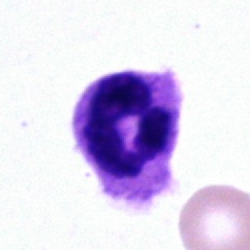A neutrophil (segmented).